Peripheral blood smear; May Grünwald-Giemsa stain
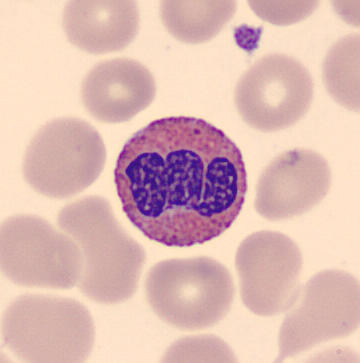The cell shown is an eosinophil.